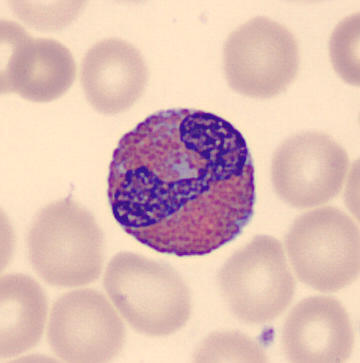
Morphological class = eosinophilic granulocyte.
Peripheral blood film.